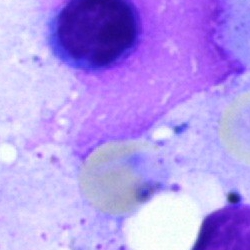 Morphological class: artefact.